Cell of interest centered in the field · Romanowsky-type stain · peripheral blood film: 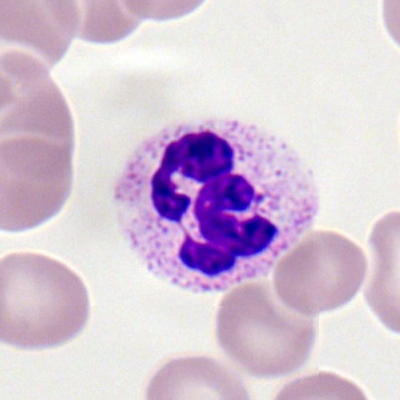

Morphology consistent with a neutrophil (segmented).